Bone marrow smear: 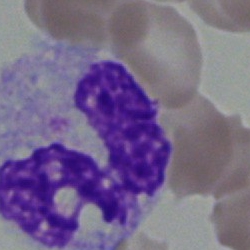
Monocyte.